Bone marrow aspirate smear. May-Grünwald-Giemsa/Pappenheim stain. Single-cell crop: 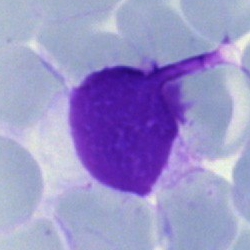

An artefact.